Bone marrow smear — 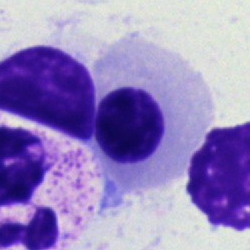{"cell_type": "nucleated red blood cell", "lineage": "erythroid"}